Bone marrow aspirate smear:
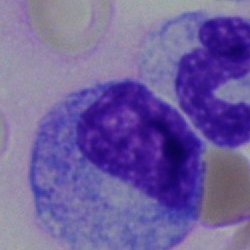Classification — metamyelocyte.